Image size 250×250; bone marrow smear; cell of interest centered in the field.
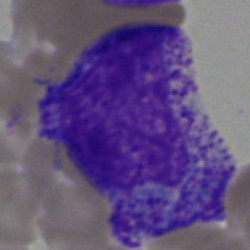Specimen: bone marrow aspirate smear.
Classification: promyelocyte.
Lineage: myeloid.